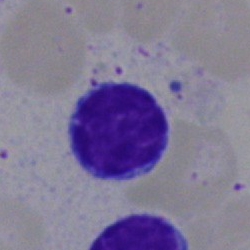 This is a lymphocyte.